Peripheral blood film.
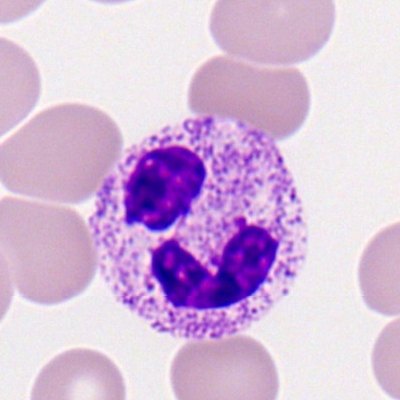 This is a segmented neutrophil.